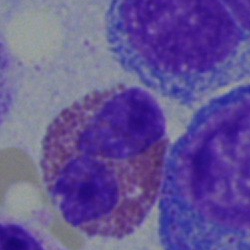

Morphological class = eosinophil.